Bone marrow smear · image size 250×250: 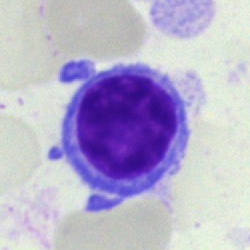

Q: What type of cell is this?
A: A lymphocyte.